Bone marrow aspirate smear:
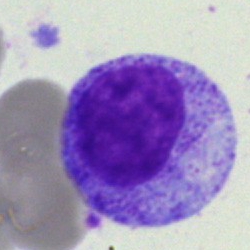 Classification = myelocyte.